Bone marrow smear.
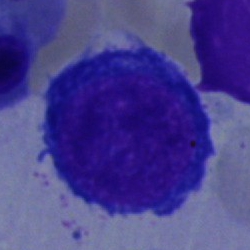
Cell type — pronormoblast.